Bone marrow aspirate smear
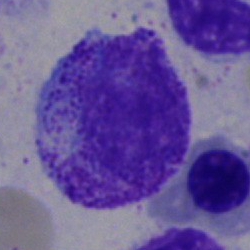Morphological class: myelocyte.